Bone marrow smear.
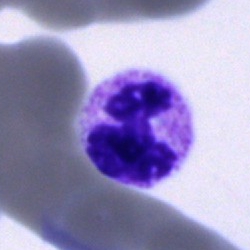 Cell at the center identified as a polymorphonuclear neutrophil.